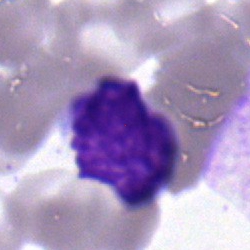
Morphology → lymphocyte.